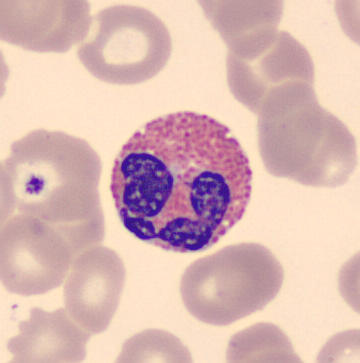
The classification is eosinophilic granulocyte.
Acquisition: Peripheral blood film.